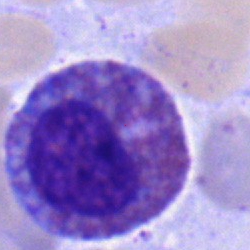Cell at the center identified as an eosinophilic granulocyte.